360×363. Peripheral blood film — 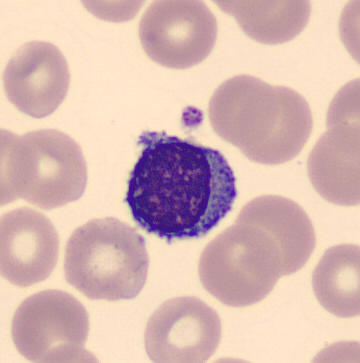

Q: What is shown here?
A: It is a lymphocyte.